Bone marrow smear:
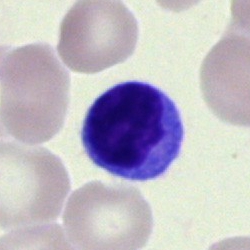

Impression — lymphocyte.